Bone marrow aspirate smear · brightfield microscopy, 40× oil immersion.
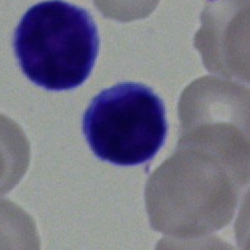 Q: What cell is this?
A: A lymphocyte.